Bone marrow aspirate smear · field centered on one cell · brightfield microscopy, 40× oil immersion: 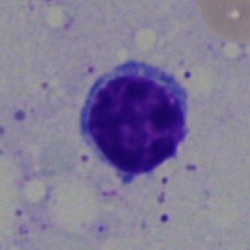 Specimen: bone marrow aspirate smear.
Morphological class: lymphocyte.
Lineage: lymphoid.